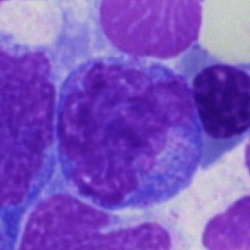 A monocyte.